Image size 250×250. Bone marrow smear — 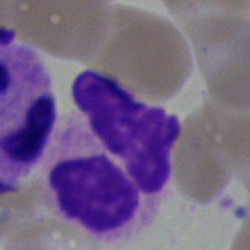 The cell shown is a polymorphonuclear neutrophil.